Peripheral blood film — 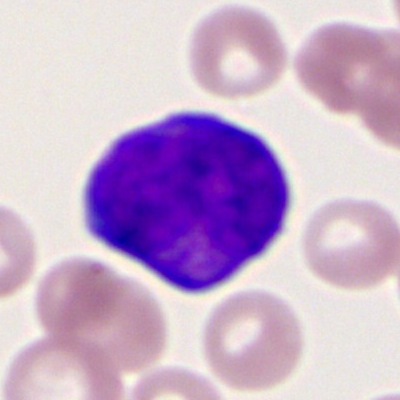 Q: Identify the cell.
A: This is a myeloblast.